Bone marrow aspirate smear. 40× objective, oil immersion: 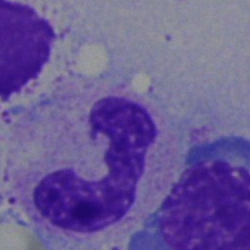
Cell at the center identified as a polymorphonuclear neutrophil.